Bone marrow smear — 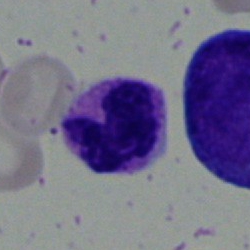 Morphology consistent with a polymorphonuclear neutrophil.